Cell of interest centered in the field · May-Grünwald-Giemsa stain · bone marrow aspirate smear:
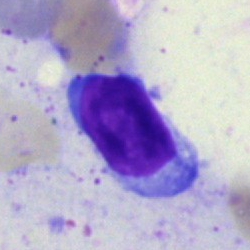 The morphological class is lymphocyte.